May-Grünwald-Giemsa stain · bone marrow smear · 250×250 px.
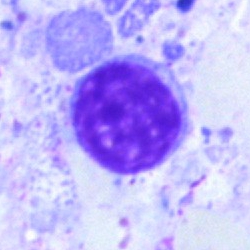 Cell — artefact.